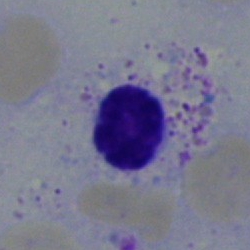The morphological class is polymorphonuclear neutrophil.